Bone marrow smear · 40× oil immersion · cropped around one cell:
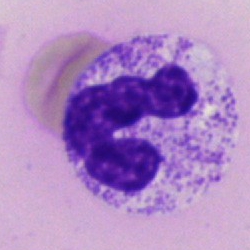 This is a segmented neutrophil.